May-Grünwald-Giemsa/Pappenheim stain. Bone marrow smear — 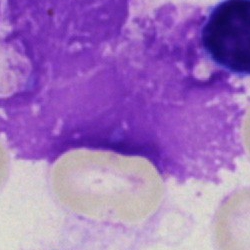
Morphology → artifact.